Cell of interest centered in the field · bone marrow smear · 250×250 px
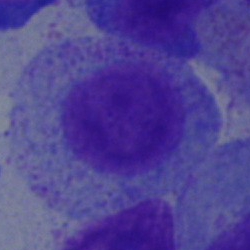
The morphological class is myelocyte.